Bone marrow aspirate smear
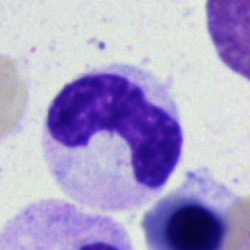
A neutrophil (band).